Peripheral blood smear:
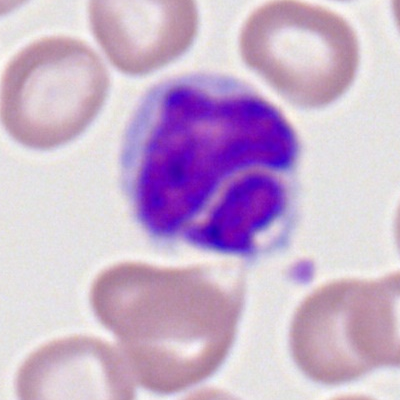
Q: What type of cell is this?
A: It is a monocyte.